Bone marrow aspirate smear; field centered on one cell; 250 by 250 pixels: 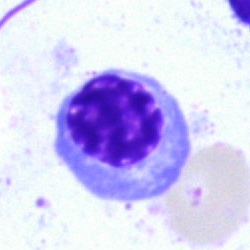 Q: Identify the cell.
A: A nucleated red blood cell.